May-Grünwald-Giemsa stain. Bone marrow smear.
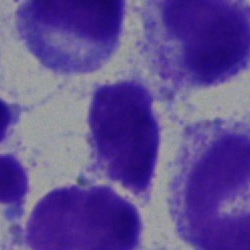Q: What is shown here?
A: Artifact.